Brightfield microscopy, 40× oil immersion · bone marrow aspirate smear.
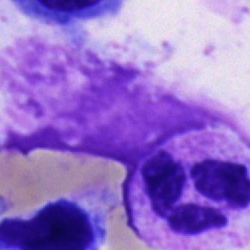

Q: What is shown here?
A: It is an artefact.